Bone marrow smear.
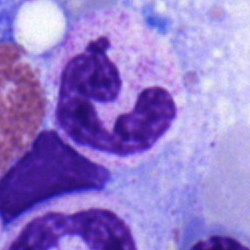 This is a segmented neutrophil.